May-Grünwald-Giemsa stain; bone marrow aspirate smear; image size 250×250
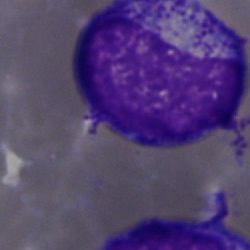
Cell = metamyelocyte.